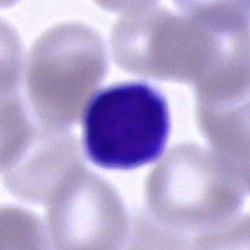
Q: What is shown here?
A: A lymphocyte.